250×250 px · 40× objective, oil immersion · bone marrow aspirate smear:
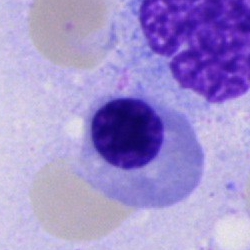
The cell is normoblast.